Bone marrow aspirate smear — 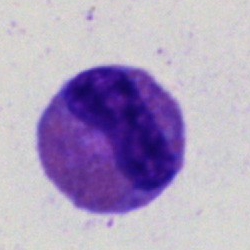 Q: What is shown here?
A: This is an eosinophil.